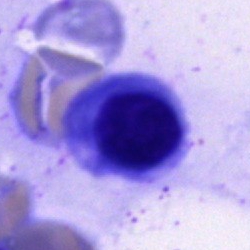 Classification: erythroblast.